Bone marrow aspirate smear:
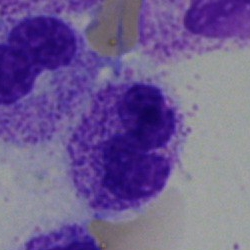

The cell type is neutrophil (segmented).